Single-cell crop · bone marrow aspirate smear · brightfield microscopy, 40× oil immersion
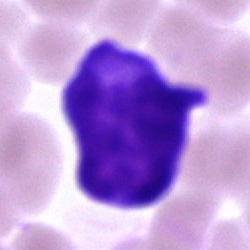Showing a blast.